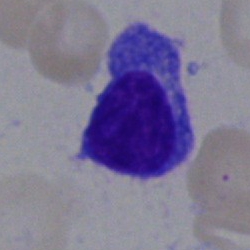

Impression → plasma cell.